Bone marrow aspirate smear.
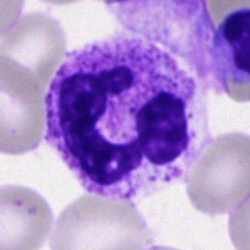

Impression — segmented neutrophil.